Bone marrow aspirate smear:
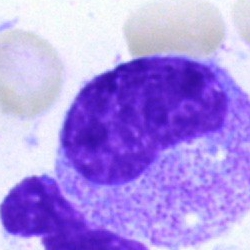
Q: Which cell type is shown here?
A: A metamyelocyte.